Peripheral blood film. Cell of interest centered in the field — 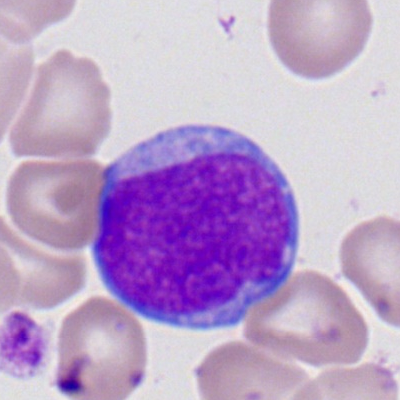 Cell — myeloid blast.